Bone marrow smear — 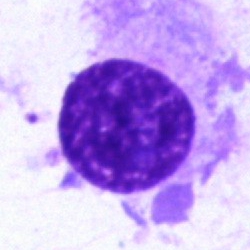Plasma cell.